Bone marrow aspirate smear.
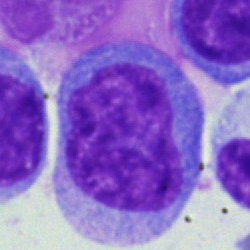
This is a lymphocyte.